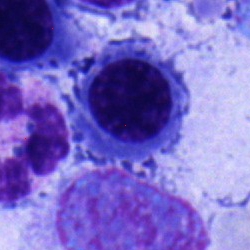 Cell: nucleated red cell.